Bone marrow aspirate smear.
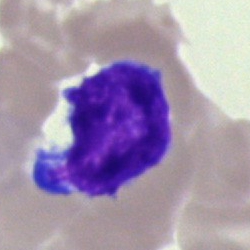

Cell — lymphocyte.